MGG-stained; bone marrow aspirate smear — 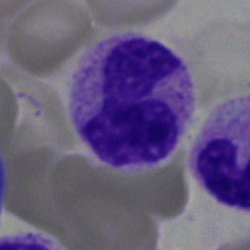 This is a band neutrophil.